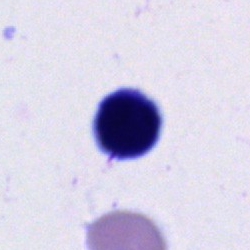

Specimen: bone marrow aspirate smear.
Cell: unidentifiable cell.